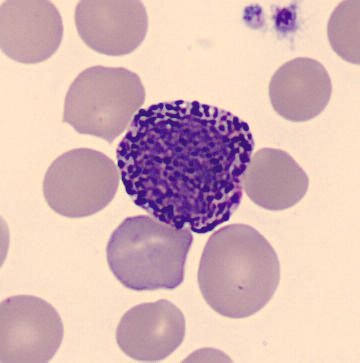

Preparation: Peripheral blood smear.

The cell type is basophil.